Bone marrow aspirate smear; brightfield, 40× oil-immersion objective.
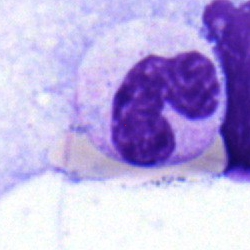 A neutrophil (band).